Bone marrow smear.
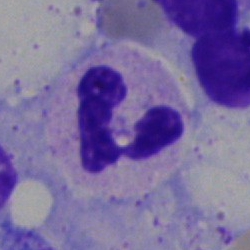 Specimen: bone marrow smear.
Morphological class: segmented neutrophil.
Lineage: myeloid.